Bone marrow aspirate smear · 40× objective, oil immersion · cropped around one cell:
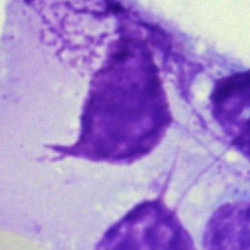 Q: What is shown here?
A: An artefact.